400 by 400 pixels · peripheral blood smear · 100× oil immersion:
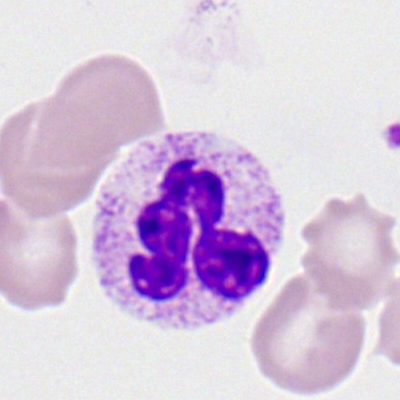
Cell at the center identified as a neutrophil (segmented).